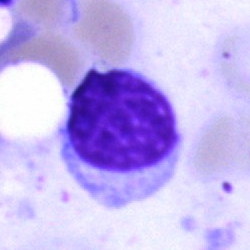

Q: What is the morphological classification of this cell?
A: It is a lymphocyte.